Bone marrow aspirate smear
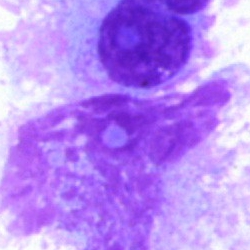

Classification: artifact.